May-Grünwald-Giemsa/Pappenheim stain. 250 by 250 pixels. Bone marrow smear.
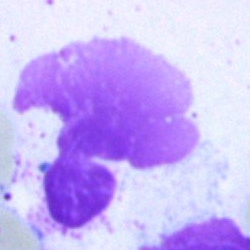Cell at the center identified as an artifact.